Peripheral blood smear · 360×363 · MGG-stained.
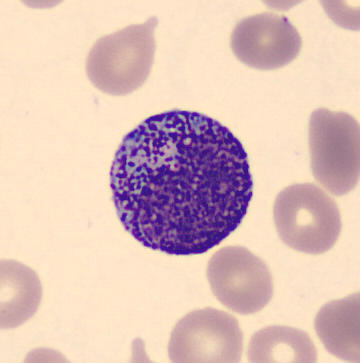 Morphological class — promyelocyte.